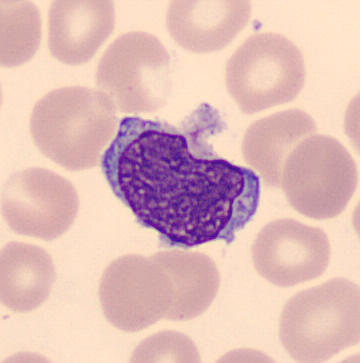

360×363 px; automated cell imaging (CellaVision DM96).
Specimen: peripheral blood film.
Classification: monocyte.